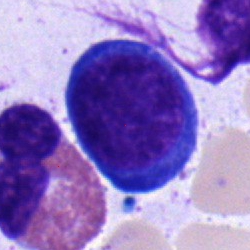
The cell shown is a normoblast.